Bone marrow aspirate smear
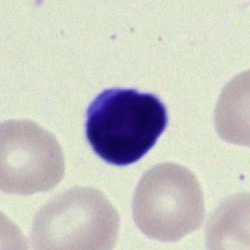
The cell type is lymphocyte.